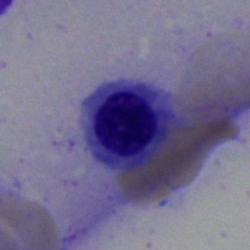

Morphological class — nucleated red cell.